Bone marrow aspirate smear
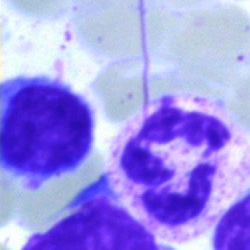

Q: What is shown here?
A: Polymorphonuclear neutrophil.